Bone marrow aspirate smear
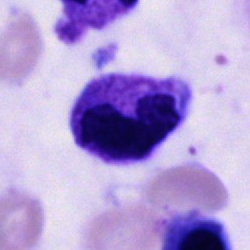Q: Identify the cell.
A: This is a neutrophil (segmented).